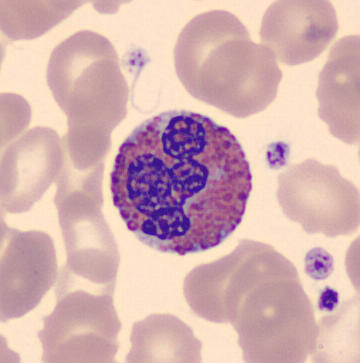
Morphology → eosinophil.

Preparation: Peripheral blood film; imaged on a CellaVision DM96 analyser.